Bone marrow aspirate smear. MGG-stained — 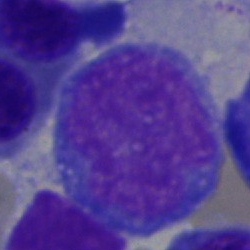 Cell at the center identified as a monocyte.